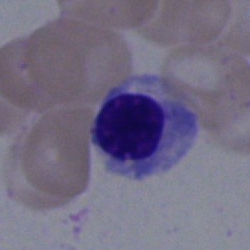
Specimen: bone marrow smear.
Morphological class: nucleated red blood cell.
Lineage: erythroid.